MGG-stained · cell of interest centered in the field · bone marrow aspirate smear — 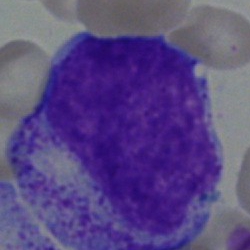 Morphology consistent with a progranulocyte.